250 by 250 pixels. Bone marrow aspirate smear:
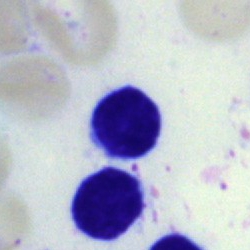Morphology — lymphocyte.